Pappenheim-stained. Bone marrow smear. Cropped around one cell:
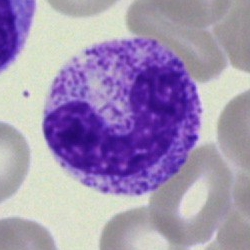Cell type — band-form neutrophil.